Bone marrow aspirate smear: 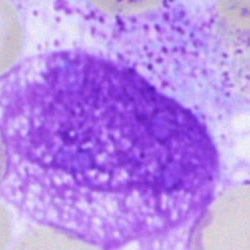

Artifact.